Bone marrow smear — 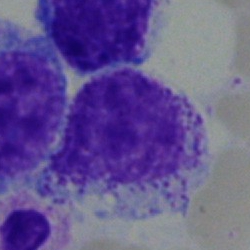Classification = metamyelocyte.